Bone marrow smear. May-Grünwald-Giemsa/Pappenheim stain. 40× objective, oil immersion.
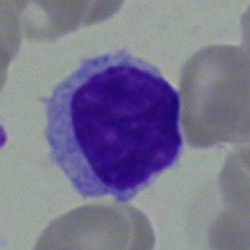

Impression → lymphocyte.